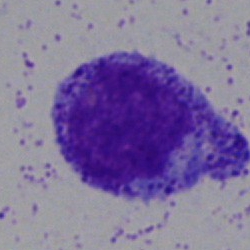 This is a myelocyte.